Bone marrow aspirate smear — 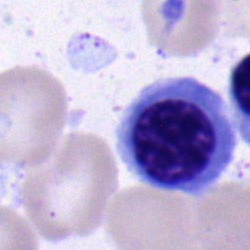

Showing a nucleated red cell.